Bone marrow aspirate smear. 250 by 250 pixels: 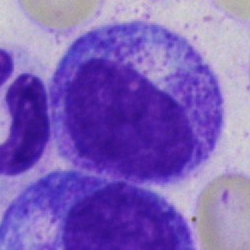 Specimen: bone marrow aspirate smear.
Classification: myelocyte.
Lineage: myeloid.